Peripheral blood smear.
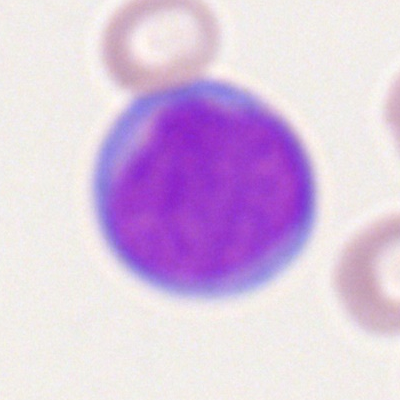 Q: Which cell type is shown here?
A: This is a myeloblast.